May-Grünwald-Giemsa/Pappenheim stain; bone marrow smear — 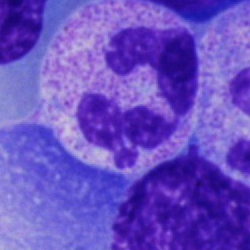 The cell type is neutrophil (segmented).